Bone marrow aspirate smear:
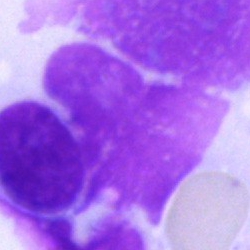The cell is artifact.